MGG-stained; bone marrow aspirate smear; cropped around one cell: 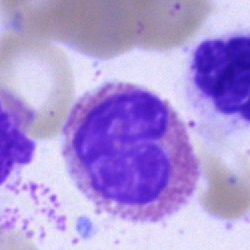

Cell at the center identified as an eosinophil.